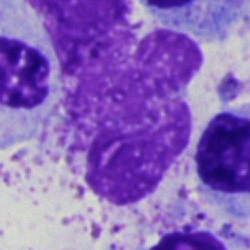

Classification: artefact.